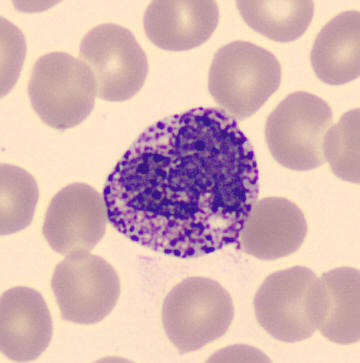 Q: Identify the cell.
A: Basophil.